Bone marrow aspirate smear · Pappenheim-stained — 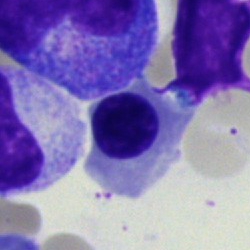Morphology consistent with a nucleated red cell.